Brightfield microscopy, 40× oil immersion · bone marrow smear: 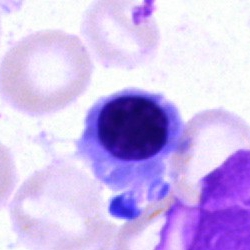
Q: What type of cell is this?
A: An erythroblast.